Bone marrow aspirate smear: 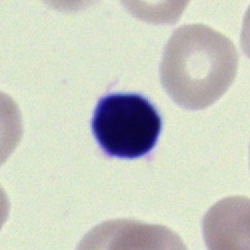

Cell — lymphocyte.